250×250; bone marrow aspirate smear — 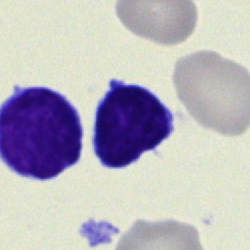A lymphocyte.